Bone marrow smear; MGG-stained; 250×250 — 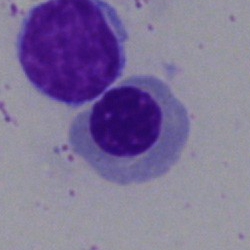Nucleated red cell.